Bone marrow smear:
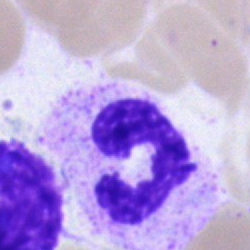 Q: What type of cell is this?
A: This is a segmented neutrophil.